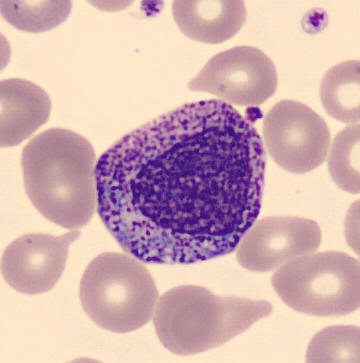Classification — promyelocyte.